Bone marrow smear
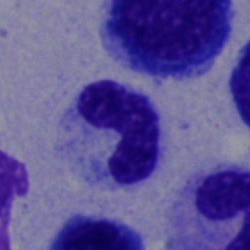Cell at the center identified as a neutrophil (band).